May-Grünwald-Giemsa/Pappenheim stain. Bone marrow smear
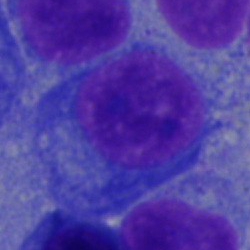

The cell shown is a plasmacyte.